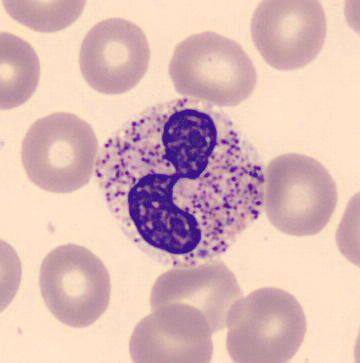 Cell — segmented neutrophil.